Bone marrow smear.
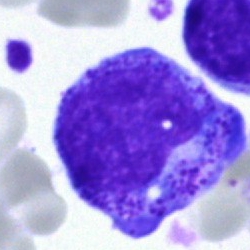Morphological class = progranulocyte.